250×250. Bone marrow aspirate smear:
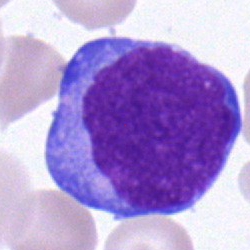Blast.